Bone marrow aspirate smear — 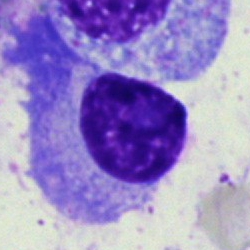Q: What is shown here?
A: Plasma cell.